Bone marrow aspirate smear
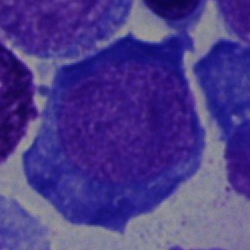 Morphology — pronormoblast.